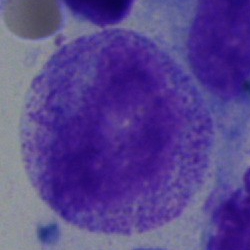
The morphological class is myelocyte.